Bone marrow aspirate smear: 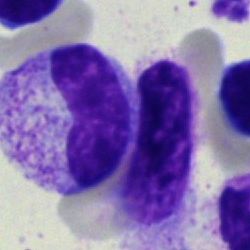
{"cell_type": "stab cell"}